Cell of interest centered in the field · bone marrow smear.
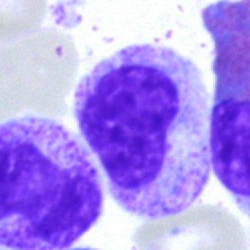

Stab cell.